Bone marrow smear — 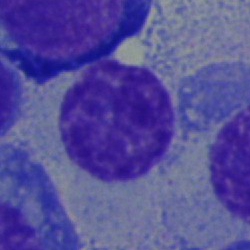
Q: Identify the cell.
A: This is a plasma cell.